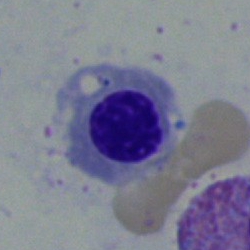

Impression — erythroblast.